Bone marrow aspirate smear
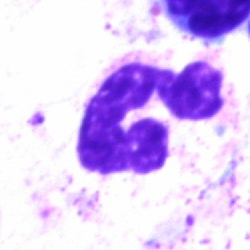
Morphology — polymorphonuclear neutrophil.